Bone marrow aspirate smear.
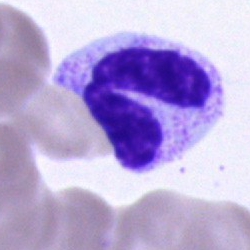
Cell at the center identified as a segmented neutrophil.